Bone marrow smear. Brightfield, 40× oil-immersion objective. Image size 250×250:
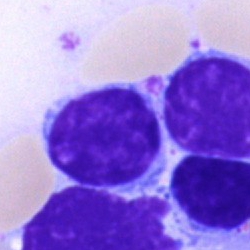Specimen: bone marrow aspirate smear.
Cell: lymphocyte.
Lineage: lymphoid.